Peripheral blood smear
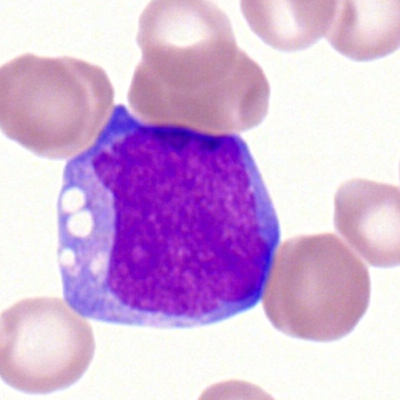
Showing a myeloblast.